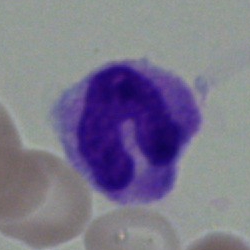
Cell at the center identified as a monocyte.